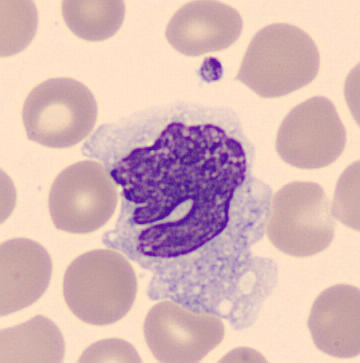 Specimen: peripheral blood smear.
Morphological class: monocyte.